400 by 400 pixels; peripheral blood smear
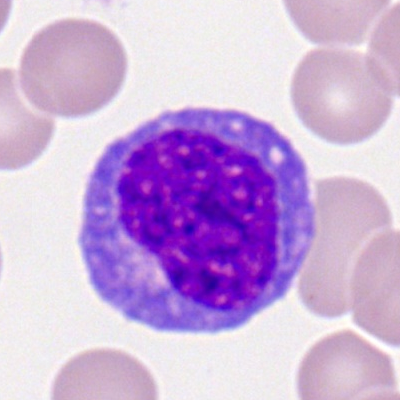 Impression — monocyte.